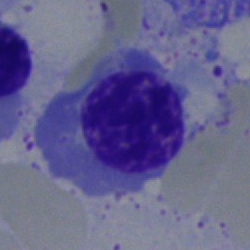

{"cell_type": "nucleated red blood cell", "lineage": "erythroid"}